Bone marrow aspirate smear.
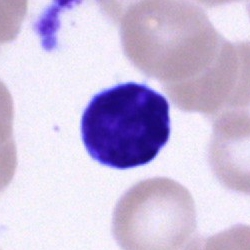 This is a lymphocyte.